Bone marrow smear · single-cell crop: 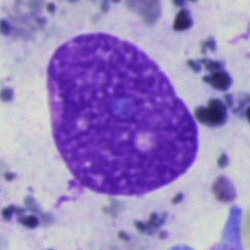

Classification: artifact.